Brightfield microscopy, 40× oil immersion · bone marrow aspirate smear
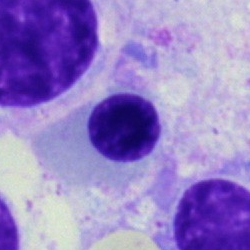

Cell at the center identified as an erythroblast.